Bone marrow aspirate smear
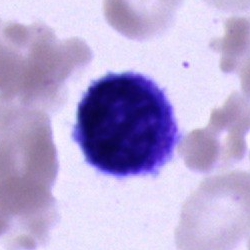
Unidentifiable cell.